Bone marrow smear
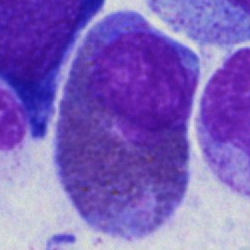 Morphology → eosinophil.